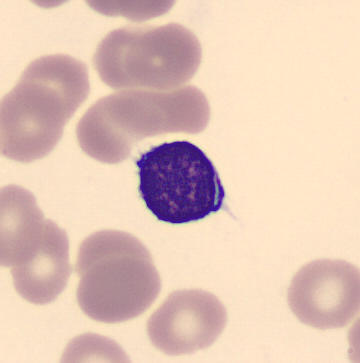Morphological class — lymphocyte. Image: Peripheral blood film.